Bone marrow aspirate smear:
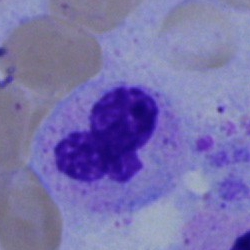Morphological class = neutrophil (segmented).